Peripheral blood film — 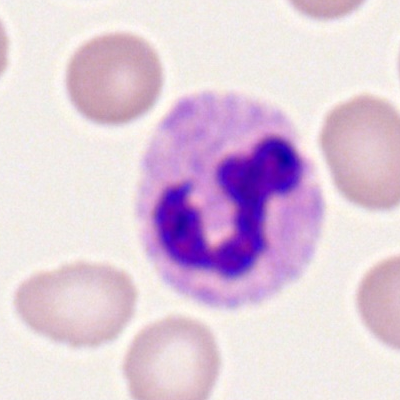

Cell type: segmented neutrophil.